Cell of interest centered in the field. Peripheral blood smear. 400×400:
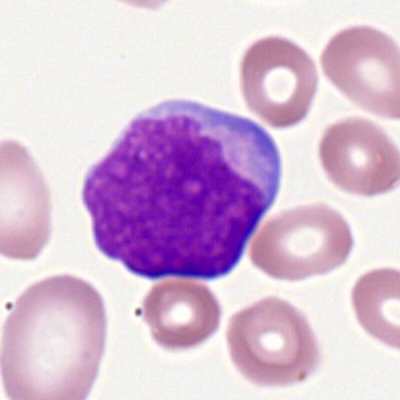The classification is myeloid blast.